Bone marrow aspirate smear: 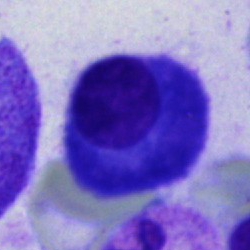 Q: Identify the cell.
A: This is a plasma cell.